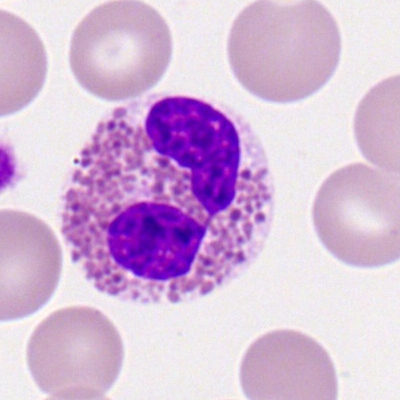

Classification = eosinophilic granulocyte.